250×250 px; bone marrow aspirate smear:
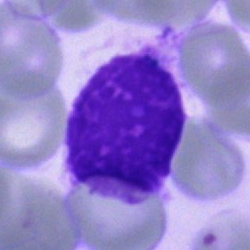 Morphological class = artifact.